250×250 px; bone marrow aspirate smear.
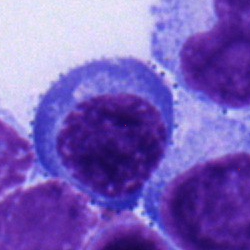

A nucleated red cell.